Bone marrow smear — 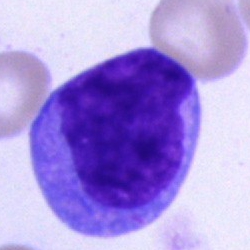

Cell: blast cell.